Bone marrow smear:
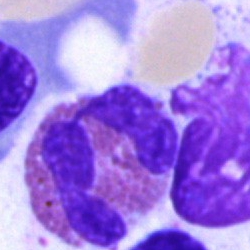

An eosinophilic granulocyte.